Bone marrow aspirate smear: 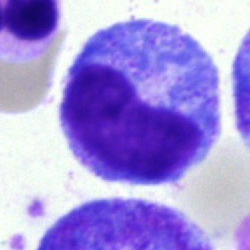Impression → metamyelocyte.